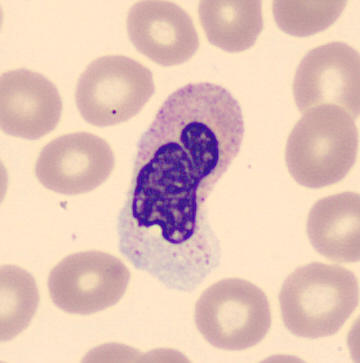 Preparation: Peripheral blood film.

Q: Identify the cell.
A: It is a neutrophil (segmented).